Bone marrow smear:
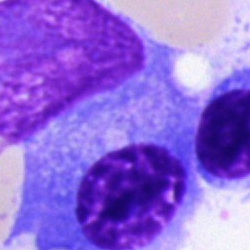{"cell_type": "plasmacyte", "lineage": "lymphoid"}